250 by 250 pixels. Bone marrow aspirate smear
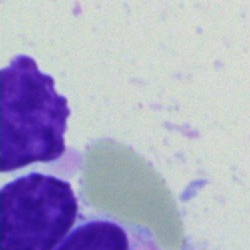

An artifact.